Peripheral blood smear: 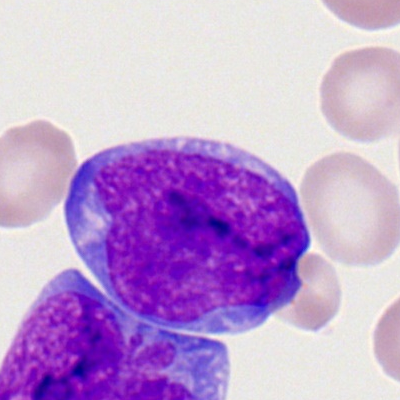Cell type: myeloblast.